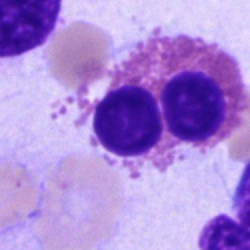
Morphological class — eosinophilic granulocyte.